Bone marrow aspirate smear: 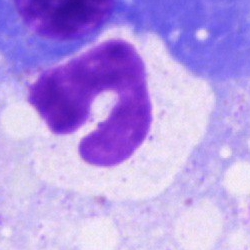

Morphology — band-form neutrophil.